Bone marrow aspirate smear · brightfield, 40× oil-immersion objective — 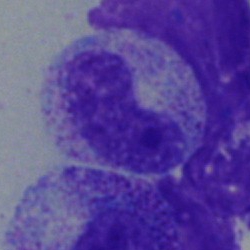
Classification — metamyelocyte.